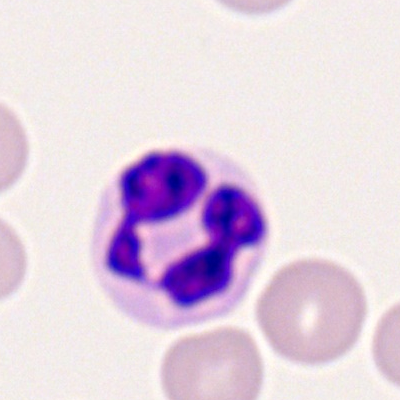 Cell type = neutrophil (segmented).